Field centered on one cell · 250×250 · bone marrow aspirate smear.
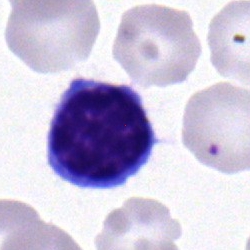 Cell type: lymphocyte.